Bone marrow smear.
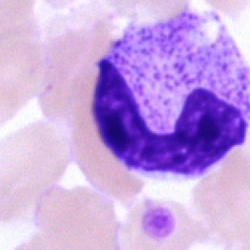
Cell = neutrophil (band).